Bone marrow smear; 250×250 px; 40× oil immersion.
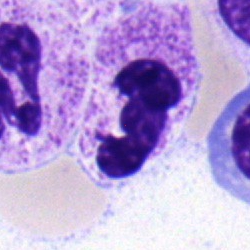

The cell shown is a segmented neutrophil.